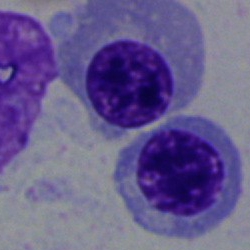Specimen: bone marrow aspirate smear.
Cell type: erythroblast.
Lineage: erythroid.